Bone marrow smear · brightfield microscopy, 40× oil immersion · 250×250
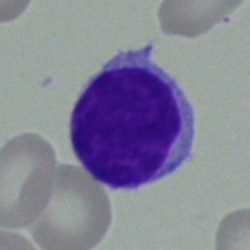
Cell: lymphocyte.